Single-cell crop · 40× oil immersion · bone marrow smear: 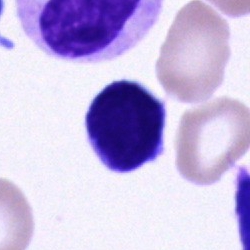Classification = unidentifiable cell.